Image size 250×250. Bone marrow smear
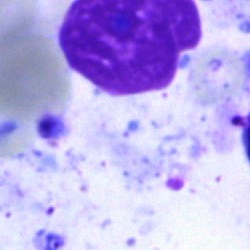 The cell shown is an artifact.